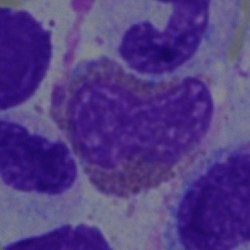

Morphology consistent with an eosinophil.